May-Grünwald-Giemsa/Pappenheim stain; bone marrow smear:
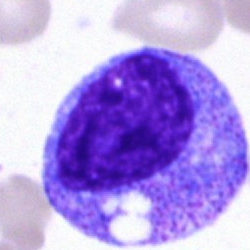 This is a progranulocyte.